Bone marrow smear: 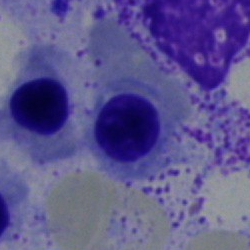Specimen: bone marrow smear.
Cell type: nucleated red cell.
Lineage: erythroid.